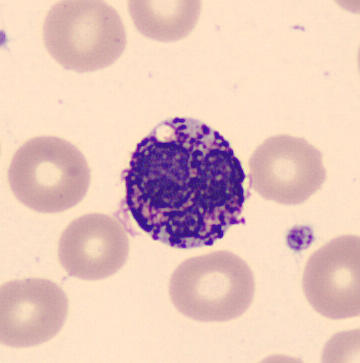 Specimen: peripheral blood smear.
Cell: basophilic granulocyte.
Lineage: myeloid.